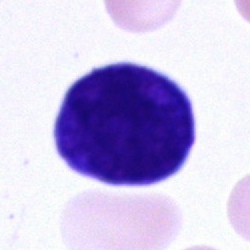
Cell type = unidentifiable cell.